Peripheral blood smear — 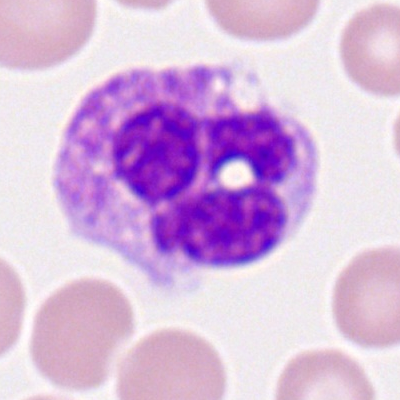

Specimen: peripheral blood smear.
Cell: segmented neutrophil.
Lineage: myeloid.